Cell of interest centered in the field · bone marrow aspirate smear · 250×250:
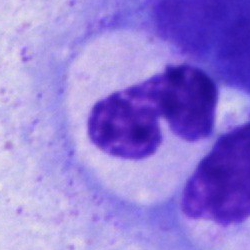 Cell at the center identified as a band neutrophil.